Bone marrow smear — 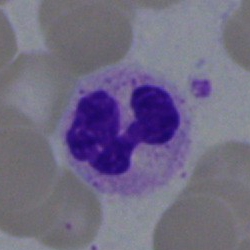
Morphology → segmented neutrophil.